May-Grünwald-Giemsa stain; bone marrow aspirate smear — 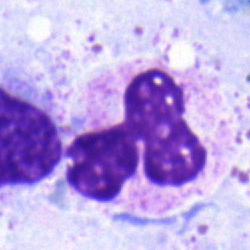

Specimen: bone marrow aspirate smear.
Classification: neutrophil (segmented).